Peripheral blood film · Romanowsky stain
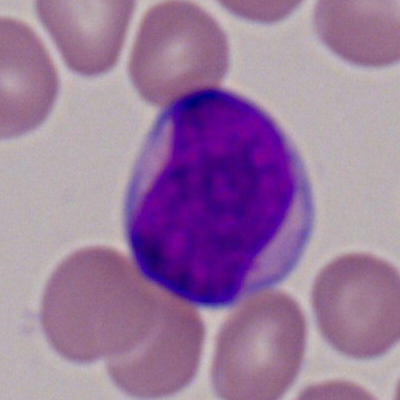Cell at the center identified as a myeloblast.